250×250 px; bone marrow aspirate smear: 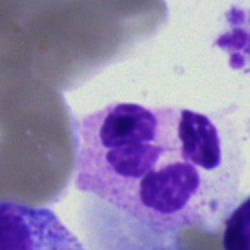 Specimen: bone marrow aspirate smear.
Morphological class: segmented neutrophil.
Lineage: myeloid.